Cropped around one cell · bone marrow aspirate smear · image size 250×250.
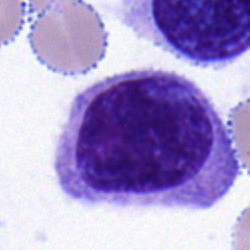
Cell at the center identified as a lymphocyte.